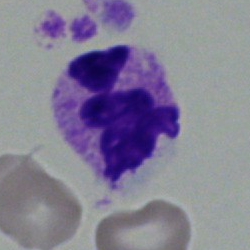
The morphological class is segmented neutrophil.